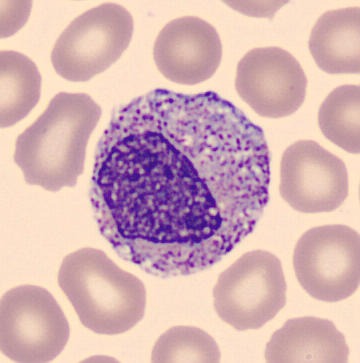

Morphology consistent with a myelocyte.